Single-cell crop; bone marrow smear; brightfield microscopy, 40× oil immersion:
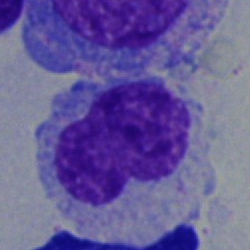
Specimen: bone marrow smear.
Classification: monocyte.
Lineage: myeloid.